May-Grünwald-Giemsa stain. Single-cell crop. Bone marrow smear: 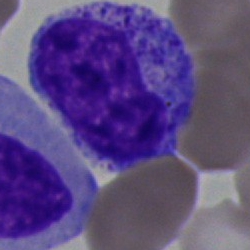 Showing a promyelocyte.